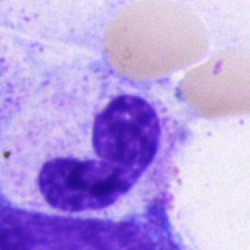The cell is stab cell.